Bone marrow smear — 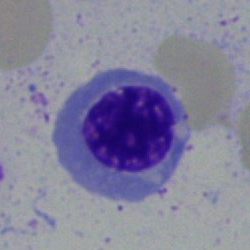 Specimen: bone marrow aspirate smear.
Cell: nucleated red cell.
Lineage: erythroid.